Peripheral blood film; automated cell imaging (CellaVision DM96): 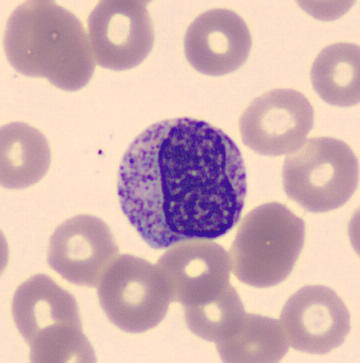
This is a myelocyte.